Bone marrow aspirate smear.
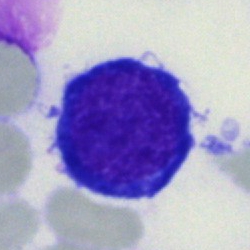
Specimen: bone marrow aspirate smear.
Cell: blast.